Brightfield, 40× oil-immersion objective. Bone marrow smear — 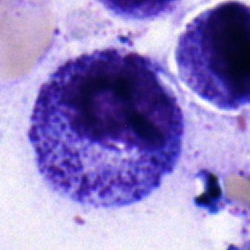

Morphological class: promyelocyte.